Bone marrow smear. Cropped around one cell:
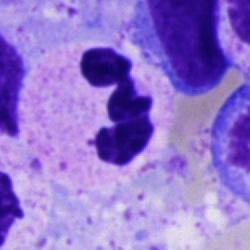 Q: What is shown here?
A: A neutrophil (segmented).